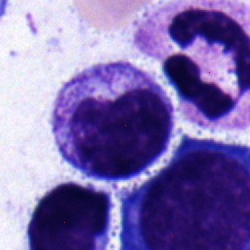A metamyelocyte.